Peripheral blood film:
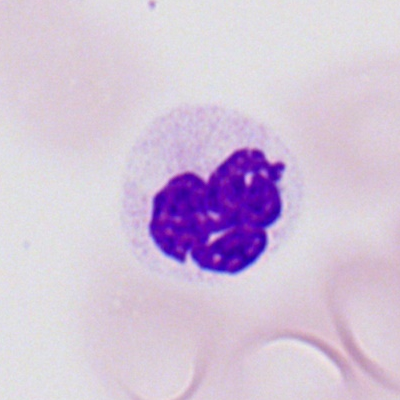Specimen: peripheral blood film.
Morphological class: segmented neutrophil.